40× oil immersion · bone marrow smear: 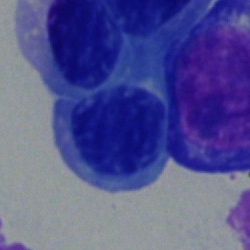
Erythroblast.